Bone marrow smear
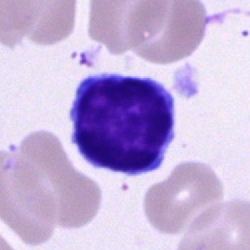
Cell type = lymphocyte.